Bone marrow smear. 250 by 250 pixels
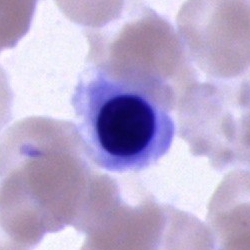Morphology → nucleated red cell.